Bone marrow smear.
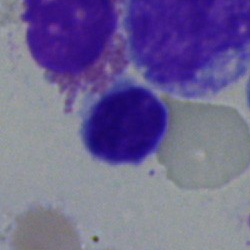
Showing a lymphocyte.